Bone marrow smear:
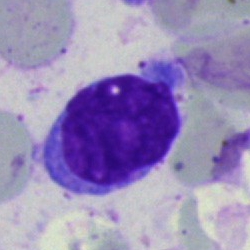
Cell: lymphocyte.